Cropped around one cell. Bone marrow aspirate smear
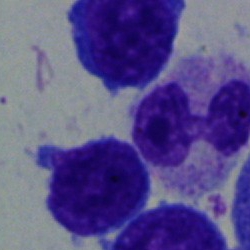 A segmented neutrophil.